Bone marrow aspirate smear: 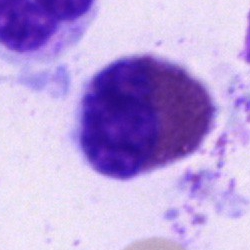

The cell is eosinophil.